May-Grünwald-Giemsa stain; bone marrow aspirate smear — 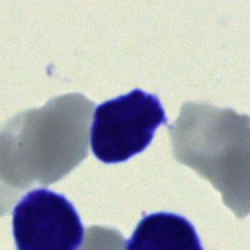A lymphocyte.